Bone marrow aspirate smear: 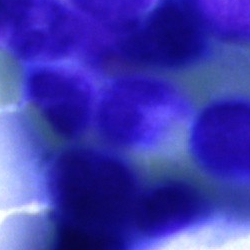

Specimen: bone marrow aspirate smear.
Cell: artifact.